250 by 250 pixels. 40× oil immersion. Bone marrow aspirate smear: 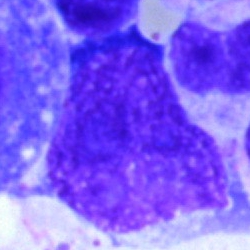 Impression → eosinophilic granulocyte.